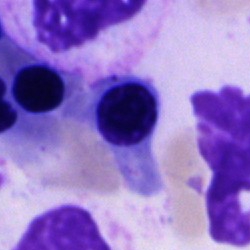Bone marrow aspirate smear, cell at the center — nucleated red blood cell.